40× objective, oil immersion; bone marrow aspirate smear: 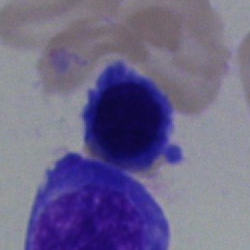 Showing a nucleated red cell.